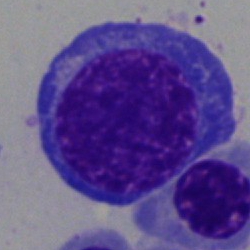

Cell type: nucleated red blood cell.